Field centered on one cell. Bone marrow aspirate smear. Image size 250×250: 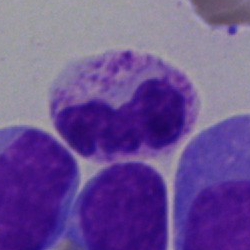
Morphological class: neutrophil (segmented).